Bone marrow smear · May-Grünwald-Giemsa stain · cropped around one cell
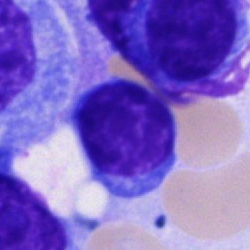

Lymphocyte.